250×250. Bone marrow smear
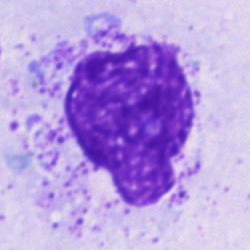
Specimen: bone marrow smear.
Cell type: artifact.